Brightfield, 40× oil-immersion objective · Pappenheim-stained · bone marrow aspirate smear:
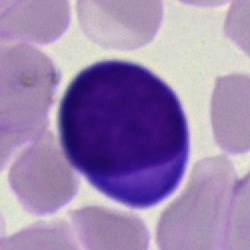Morphology — blast.